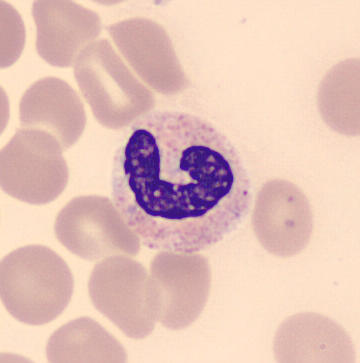

Image: Peripheral blood smear.
The cell is segmented neutrophil.